Bone marrow aspirate smear — 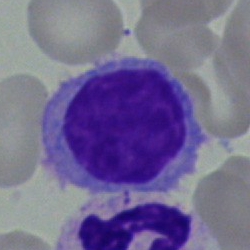

A lymphocyte.